Bone marrow smear — 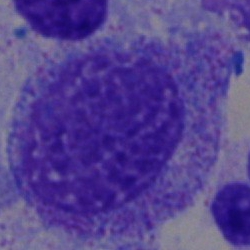Q: What is shown here?
A: This is a myelocyte.